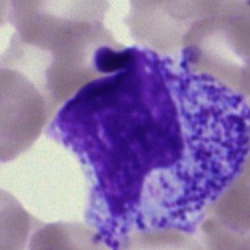 Classification — artefact.